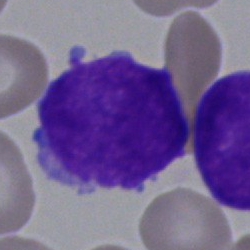A blast cell on a bone marrow smear.